Bone marrow smear: 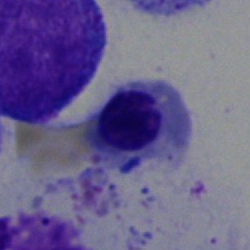Q: Identify the cell.
A: Normoblast.